Bone marrow aspirate smear; May-Grünwald-Giemsa stain — 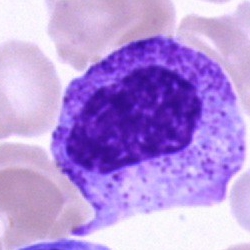
Cell — promyelocyte.